Bone marrow aspirate smear:
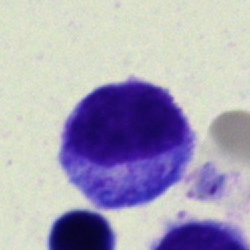
Impression — promyelocyte.